Peripheral blood film
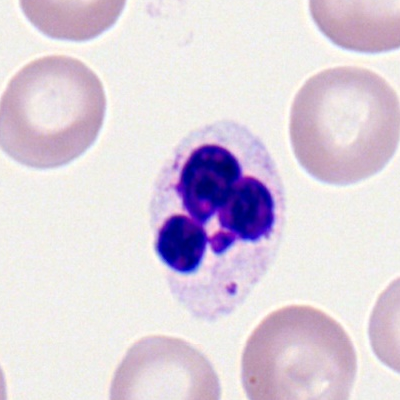
Impression → polymorphonuclear neutrophil.